May-Grünwald-Giemsa/Pappenheim stain; bone marrow aspirate smear
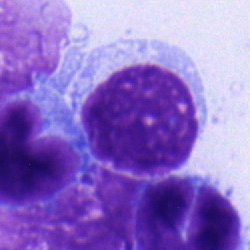
Morphological class: lymphocyte.